May-Grünwald-Giemsa/Pappenheim stain. Bone marrow smear. Field centered on one cell — 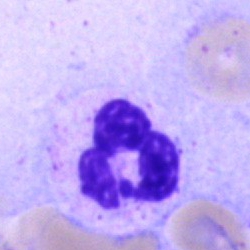

Specimen: bone marrow smear.
Cell: segmented neutrophil.
Lineage: myeloid.